40× objective, oil immersion; cell of interest centered in the field; bone marrow smear: 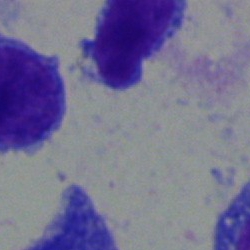

Cell type — artefact.